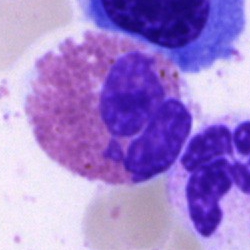Q: What is shown here?
A: This is an eosinophil.